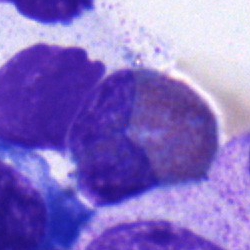 Q: What is shown here?
A: An eosinophil.